Bone marrow aspirate smear. 40× oil immersion. 250×250 px:
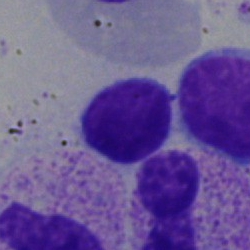 Showing a lymphocyte.